Bone marrow smear: 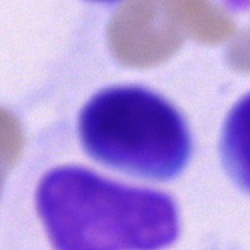

Morphology → lymphocyte.